Bone marrow aspirate smear — 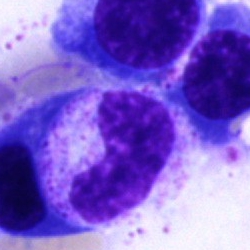 Showing a band-form neutrophil.